Bone marrow smear; brightfield microscopy, 40× oil immersion; May-Grünwald-Giemsa stain.
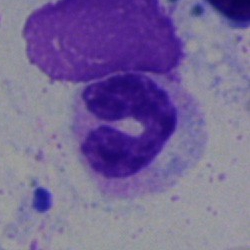

Polymorphonuclear neutrophil.